Bone marrow smear:
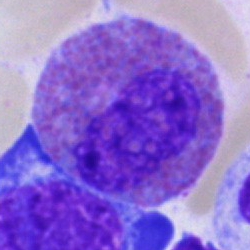Classification — eosinophil.